May Grünwald-Giemsa stain; peripheral blood film; cropped around one cell:
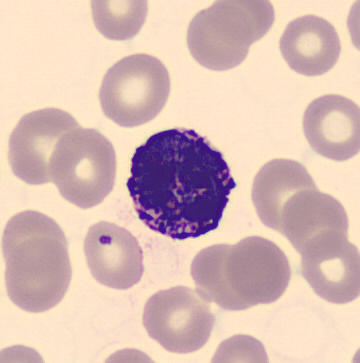Cell = basophil.